Bone marrow aspirate smear; May-Grünwald-Giemsa stain; cropped around one cell:
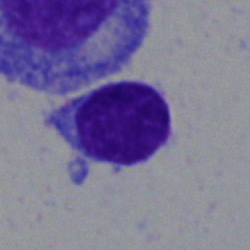

Lymphocyte.